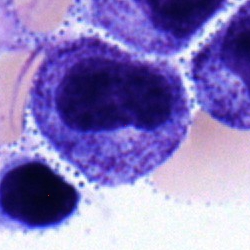 Impression — myelocyte.